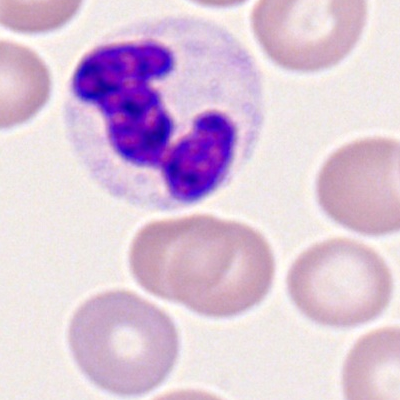
Specimen: peripheral blood smear.
Classification: segmented neutrophil.
Lineage: myeloid.